Bone marrow aspirate smear:
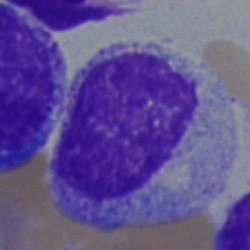
{"cell_type": "myelocyte"}